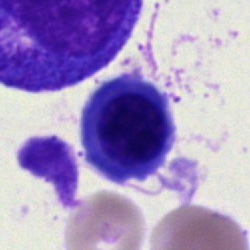Single-cell crop from a bone marrow smear: erythroblast.